Image size 250×250; bone marrow smear; MGG-stained: 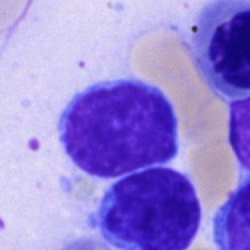 Morphological class = lymphocyte.